250×250 px; bone marrow aspirate smear — 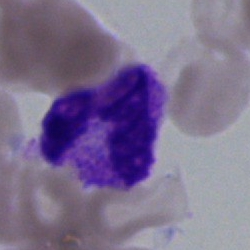Cell at the center identified as a polymorphonuclear neutrophil.